Peripheral blood film.
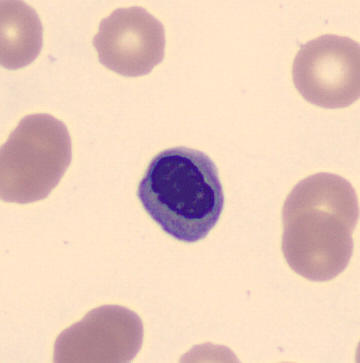
The classification is erythroblast.